Bone marrow smear.
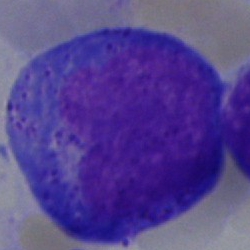

Q: What cell is this?
A: This is a promyelocyte.